Bone marrow smear; brightfield, 40× oil-immersion objective: 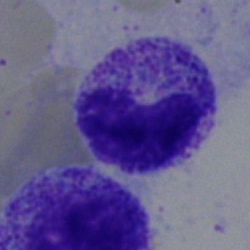 Q: What type of cell is this?
A: It is a metamyelocyte.